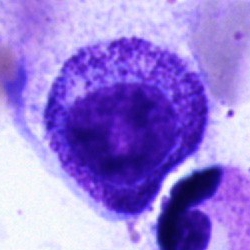Myelocyte.